Peripheral blood smear.
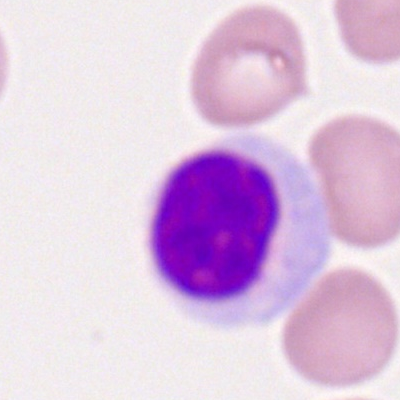

Showing a lymphocyte.